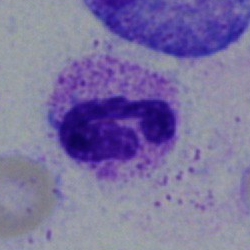Q: Which cell type is shown here?
A: Segmented neutrophil.